Bone marrow aspirate smear · 250 by 250 pixels: 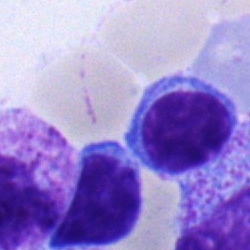
Specimen: bone marrow smear.
Cell type: lymphocyte.